Bone marrow aspirate smear; May-Grünwald-Giemsa/Pappenheim stain; image size 250×250
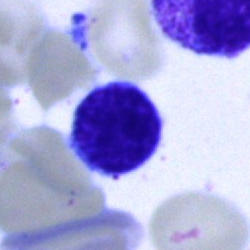

Morphological class: lymphocyte.